Brightfield, 40× oil-immersion objective; bone marrow aspirate smear; 250×250 px
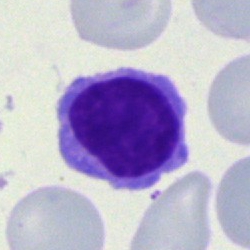The cell is lymphocyte.